May-Grünwald-Giemsa/Pappenheim stain; bone marrow aspirate smear; cell of interest centered in the field.
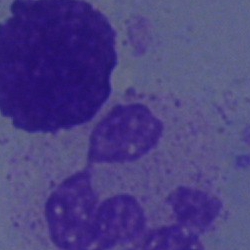
Cell at the center identified as a segmented neutrophil.